Bone marrow smear:
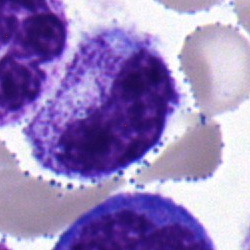

Classification: metamyelocyte.